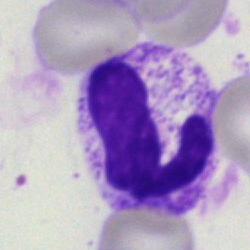

A neutrophil (segmented) on a bone marrow smear.